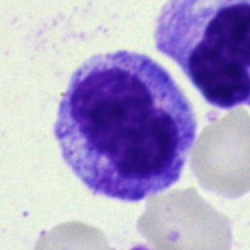
Impression — metamyelocyte.